Bone marrow smear · 40× objective, oil immersion
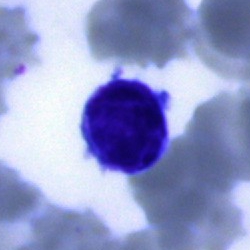Cell at the center identified as a lymphocyte.